May-Grünwald-Giemsa-stained; 360×363; peripheral blood smear:
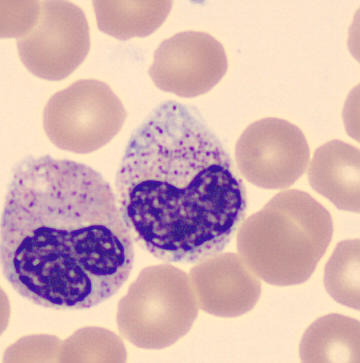

The cell shown is a metamyelocyte.